Bone marrow aspirate smear
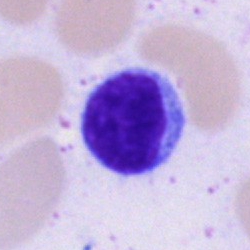{"cell_type": "lymphocyte", "lineage": "lymphoid"}